Bone marrow aspirate smear:
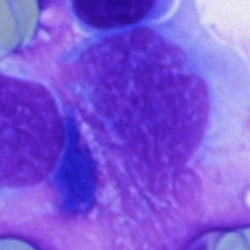Cell = artefact.